Pappenheim-stained · bone marrow aspirate smear:
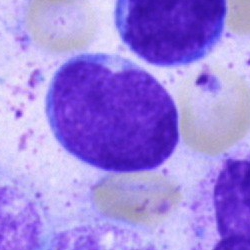
Classification = blast.